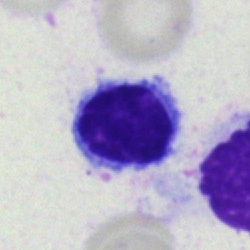A lymphocyte on a bone marrow smear.